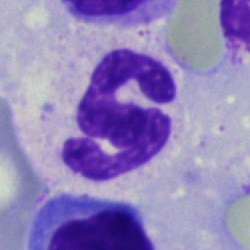
Specimen: bone marrow aspirate smear.
Cell type: polymorphonuclear neutrophil.